Bone marrow aspirate smear:
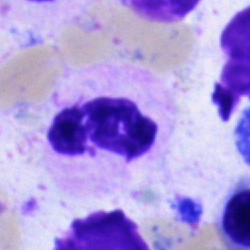
Polymorphonuclear neutrophil.